Bone marrow aspirate smear:
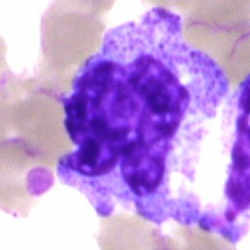
The cell shown is a segmented neutrophil.